Bone marrow aspirate smear — 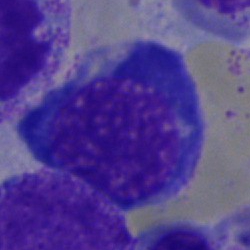Q: Which cell type is shown here?
A: It is a nucleated red blood cell.